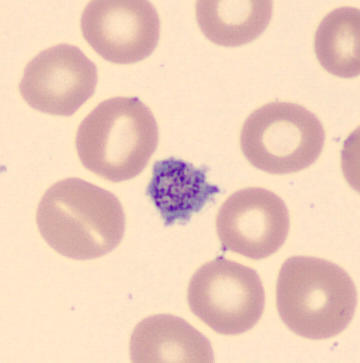Cell type: platelet (thrombocyte).